250×250 · bone marrow aspirate smear · cropped around one cell:
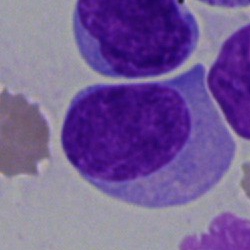 Showing a blast.